Brightfield, 40× oil-immersion objective; Pappenheim-stained; bone marrow smear: 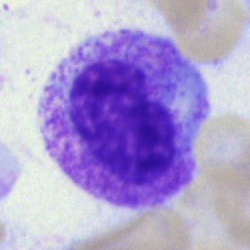
Morphology — metamyelocyte.